MGG-stained; bone marrow smear; 250×250 px:
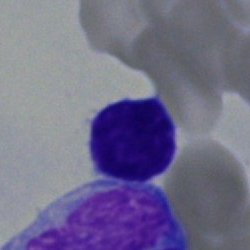

Cell at the center identified as a lymphocyte.